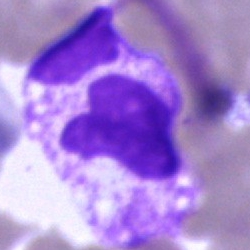 Specimen: bone marrow smear.
Cell: neutrophil (segmented).